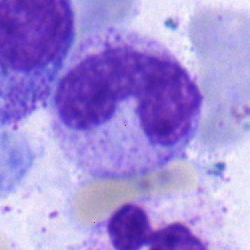A stab cell.